Bone marrow smear
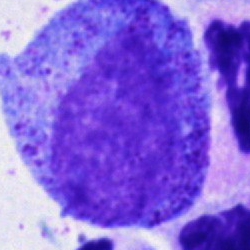This is a progranulocyte.